40× objective, oil immersion · cropped around one cell · bone marrow smear: 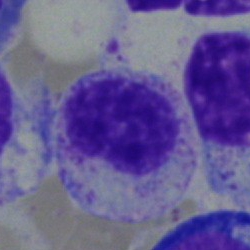 Myelocyte.